Bone marrow smear.
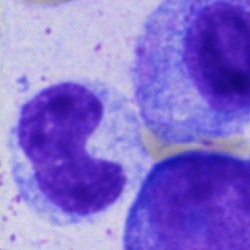Classification = unidentifiable cell.